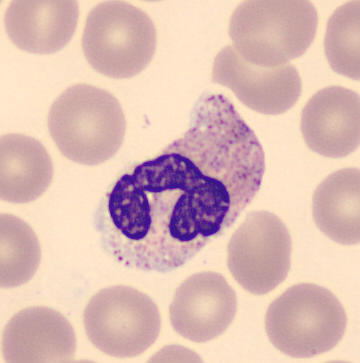 Q: What is the morphological classification of this cell?
A: A segmented neutrophil.
Preparation: Peripheral blood film. Cell of interest centered in the field. Imaged on a CellaVision DM96 analyser.